Bone marrow aspirate smear:
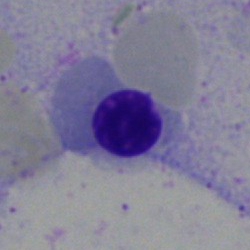

Classification = nucleated red cell.